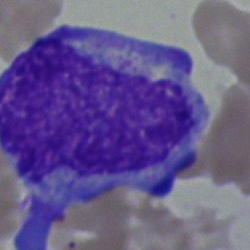Impression → blast.